Bone marrow aspirate smear:
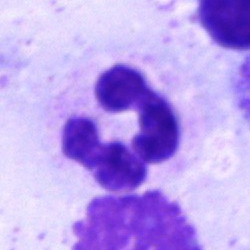 Cell at the center identified as a segmented neutrophil.